Bone marrow aspirate smear: 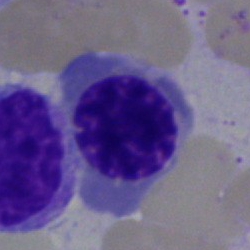 Cell type: nucleated red cell.